Bone marrow aspirate smear.
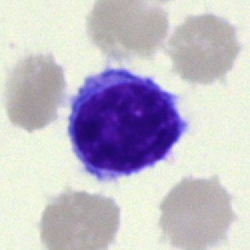
Morphology consistent with a lymphocyte.